Bone marrow smear · 40× oil immersion · 250×250 px
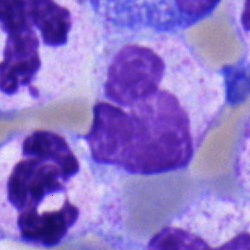
Cell at the center identified as a band neutrophil.